Bone marrow aspirate smear — 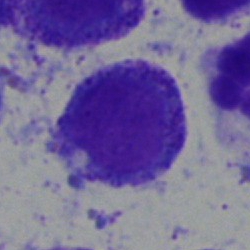Morphology — artefact.